250×250. Bone marrow aspirate smear.
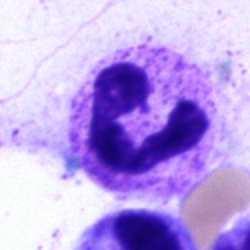
Q: What type of cell is this?
A: A segmented neutrophil.